250×250. Bone marrow aspirate smear: 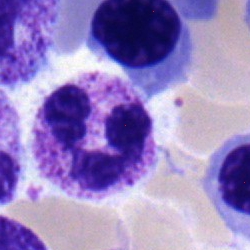Classification = polymorphonuclear neutrophil.